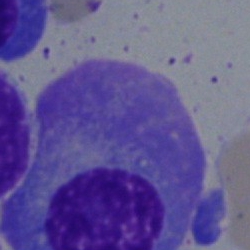
Q: What cell is this?
A: A plasma cell.